Peripheral blood smear: 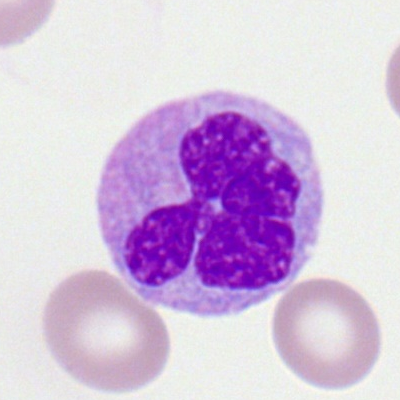

Cell at the center identified as a monocyte.